400×400 px · single-cell crop · peripheral blood smear
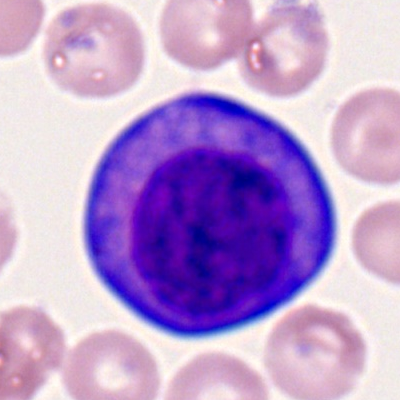
This is a myeloblast.